Bone marrow smear; brightfield microscopy, 40× oil immersion
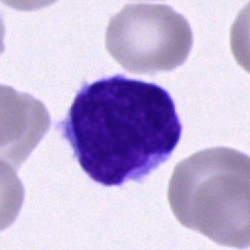
Cell at the center identified as a lymphocyte.